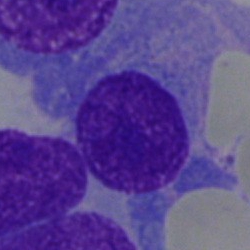
Plasma cell.